Bone marrow aspirate smear · 250 by 250 pixels · May-Grünwald-Giemsa stain:
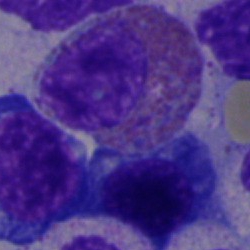Morphological class: eosinophil.